Bone marrow smear:
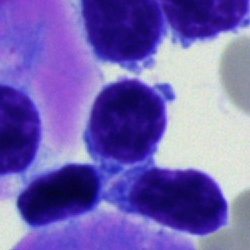

Q: What is the morphological classification of this cell?
A: This is a lymphocyte.